Bone marrow aspirate smear: 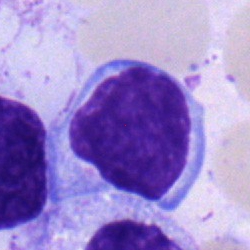A lymphocyte.